Bone marrow smear: 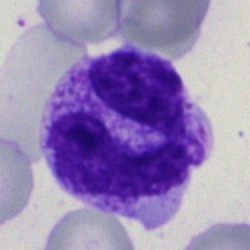
A polymorphonuclear neutrophil.